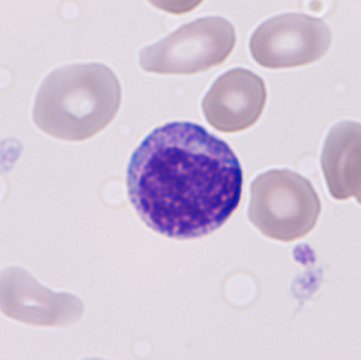Morphology → immature granulocyte.